Bone marrow aspirate smear: 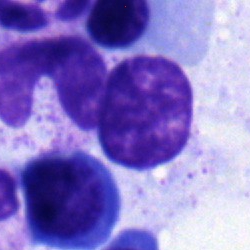 Morphology — normoblast.